Bone marrow smear. Cell of interest centered in the field
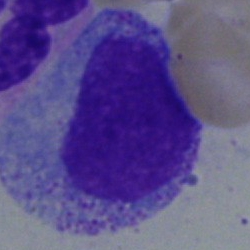
Impression — myelocyte.